Bone marrow smear: 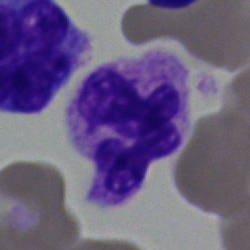
This is a segmented neutrophil.